Cell of interest centered in the field. 100× oil immersion, 14.14 px/µm. Peripheral blood smear.
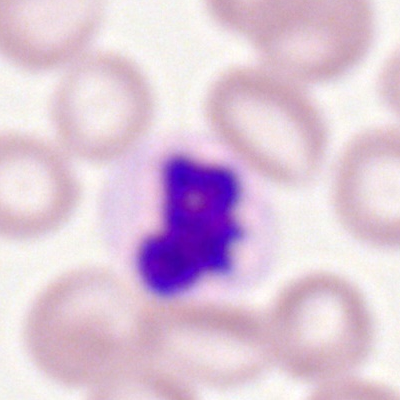
{"cell_type": "segmented neutrophil", "lineage": "myeloid"}